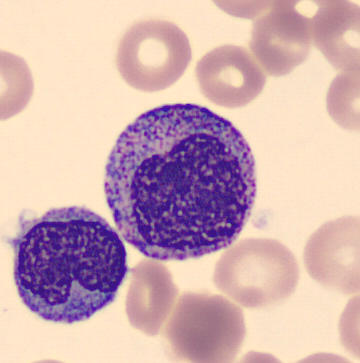Peripheral blood film. Impression — progranulocyte.